Bone marrow aspirate smear:
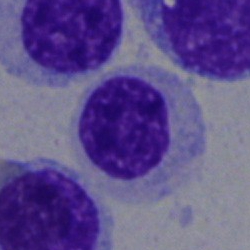
{"cell_type": "lymphocyte", "lineage": "lymphoid"}